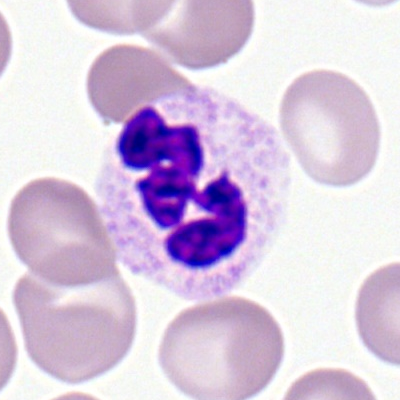 Peripheral blood smear showing a polymorphonuclear neutrophil.